Image size 250×250. Bone marrow smear. Brightfield microscopy, 40× oil immersion — 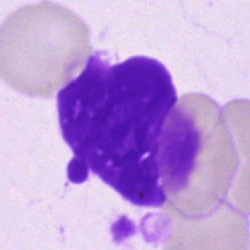

Specimen: bone marrow aspirate smear.
Classification: artifact.